CellaVision DM96 digital cell image. May-Grünwald-Giemsa-stained. Peripheral blood smear:
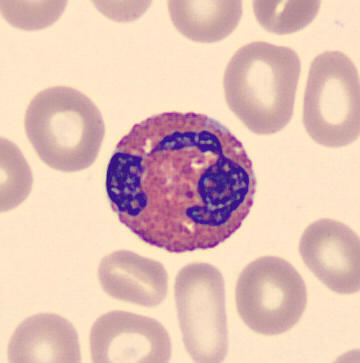
Q: What is this?
A: This is an eosinophilic granulocyte.